Pappenheim-stained. Bone marrow smear — 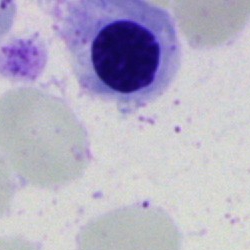
Cell type — normoblast.